Bone marrow aspirate smear:
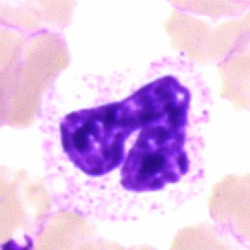

The cell shown is a segmented neutrophil.